Bone marrow smear · MGG-stained: 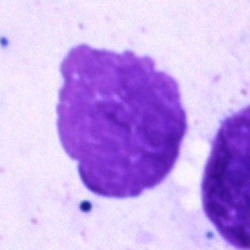 Q: What is shown here?
A: It is an artefact.